Cropped around one cell. Bone marrow smear: 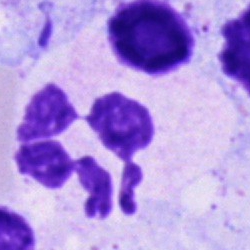
Cell: polymorphonuclear neutrophil.